Bone marrow aspirate smear — 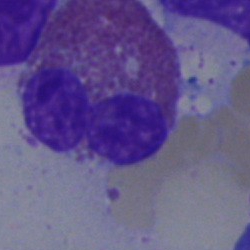

Q: What type of cell is this?
A: Eosinophilic granulocyte.